40× objective, oil immersion; bone marrow smear:
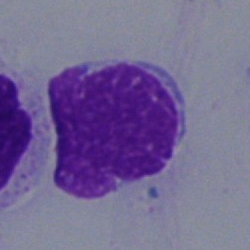 An artifact.